Bone marrow smear.
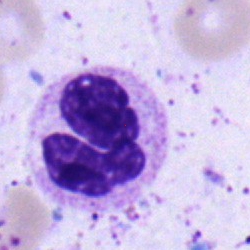

A segmented neutrophil.